Brightfield, 40× oil-immersion objective; bone marrow smear; 250×250 px
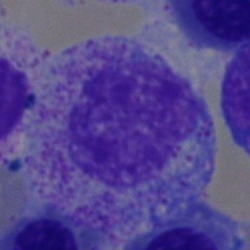
Showing a myelocyte.